Bone marrow aspirate smear — 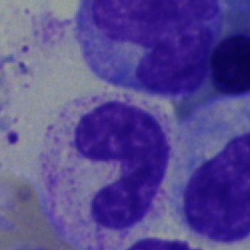
Morphology → band-form neutrophil.